Bone marrow smear; May-Grünwald-Giemsa/Pappenheim stain:
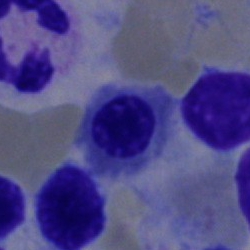
Specimen: bone marrow aspirate smear.
Cell type: nucleated red blood cell.